Bone marrow smear · brightfield, 40× oil-immersion objective · image size 250×250.
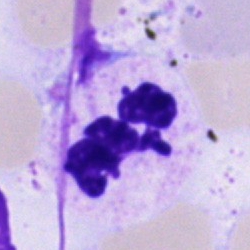 Cell at the center identified as a neutrophil (segmented).